Bone marrow aspirate smear: 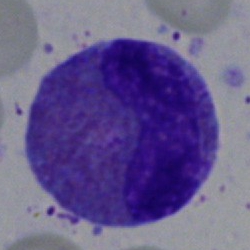 Impression → eosinophilic granulocyte.